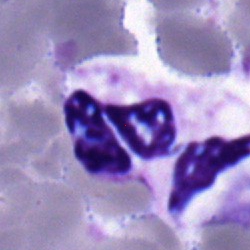
Single-cell crop from a bone marrow smear: neutrophil (segmented).